Bone marrow aspirate smear: 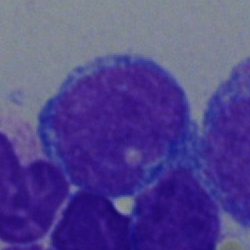
Morphology consistent with a blast.